40× oil immersion · bone marrow aspirate smear
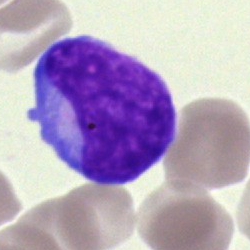

A blast cell.